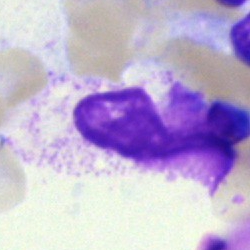
Specimen: bone marrow smear.
Cell type: artefact.